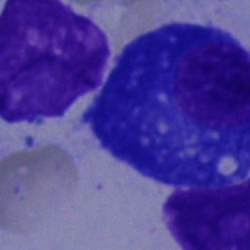 Impression → plasmacyte.